Cell of interest centered in the field; bone marrow smear.
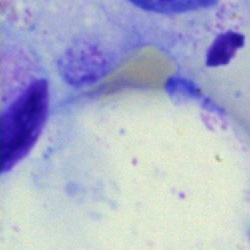
This is an artifact.